Peripheral blood smear. Field centered on one cell — 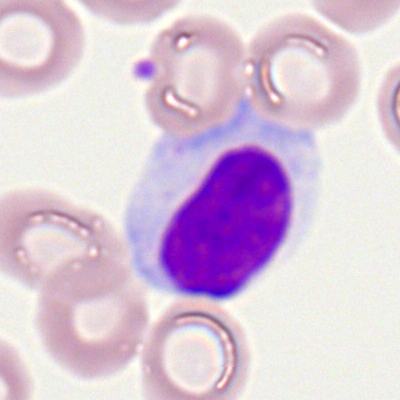 Q: What is the morphological classification of this cell?
A: It is a typical lymphocyte.